Bone marrow smear; 250×250 px — 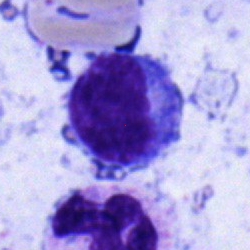
Q: Which cell type is shown here?
A: It is a lymphocyte.